Bone marrow aspirate smear · MGG-stained: 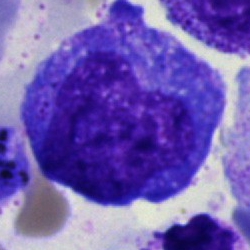 The cell shown is a promyelocyte.